Brightfield, 40× oil-immersion objective · May-Grünwald-Giemsa stain · bone marrow smear:
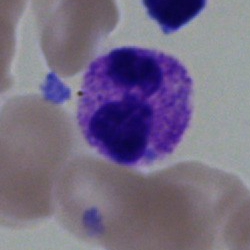

Morphology consistent with a polymorphonuclear neutrophil.